Bone marrow aspirate smear: 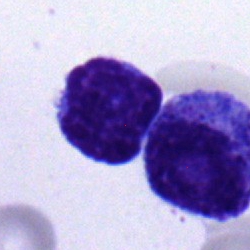

Specimen: bone marrow smear.
Cell type: progranulocyte.
Lineage: myeloid.